Bone marrow smear; field centered on one cell: 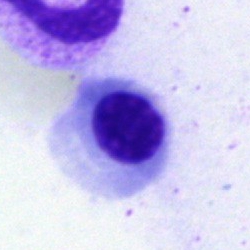
Cell — basophil.